Bone marrow smear
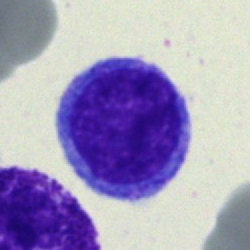
Cell type: blast.